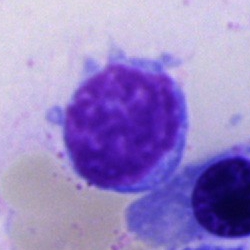 Cell type = lymphocyte.